Bone marrow aspirate smear; May-Grünwald-Giemsa/Pappenheim stain
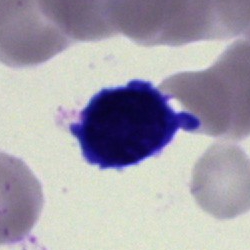 Morphology → lymphocyte.